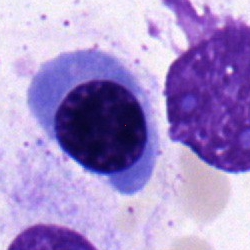 {"cell_type": "nucleated red cell", "lineage": "erythroid"}